250 by 250 pixels. Bone marrow smear. May-Grünwald-Giemsa stain — 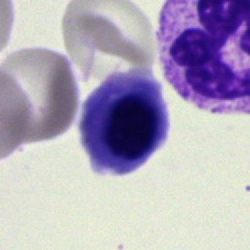Morphology → erythroblast.